Bone marrow smear: 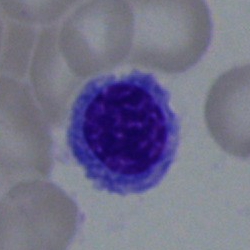 Classification: erythroblast.